Bone marrow aspirate smear · cell of interest centered in the field · brightfield microscopy, 40× oil immersion — 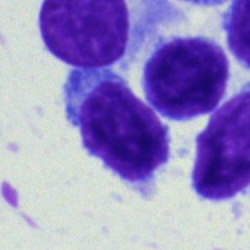
Morphology → lymphocyte.